Bone marrow smear: 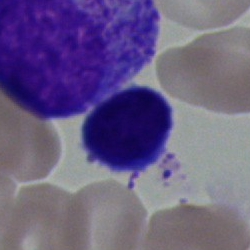Specimen: bone marrow smear.
Classification: lymphocyte.